Bone marrow smear: 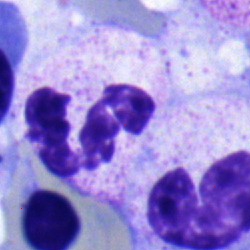
Cell: neutrophil (segmented).